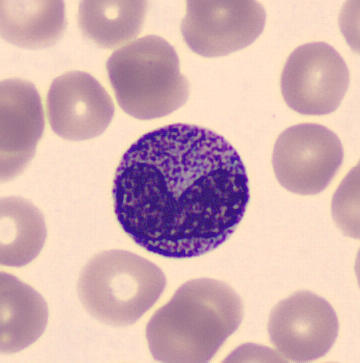Acquisition: Cropped around one cell; imaged on a CellaVision DM96 analyser. Specimen: peripheral blood film.
Classification: metamyelocyte.
Lineage: myeloid.